Bone marrow smear
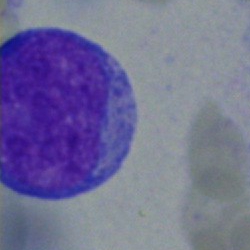Q: What is shown here?
A: It is a blast.